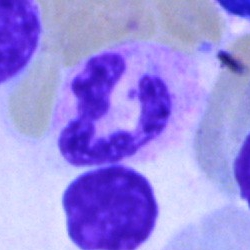

Impression — segmented neutrophil.